M8 digital microscope (Precipoint), 100× oil immersion; peripheral blood smear
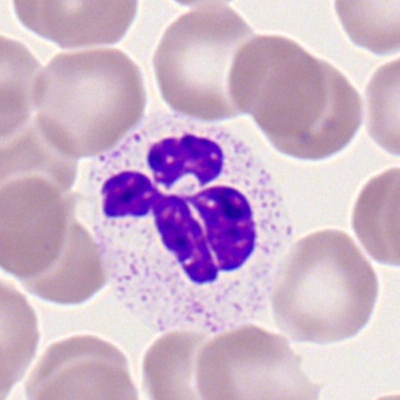Morphological class: neutrophil (segmented).